40× objective, oil immersion. Bone marrow aspirate smear — 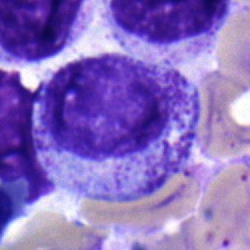 This is a myelocyte.